Bone marrow smear · image size 250×250: 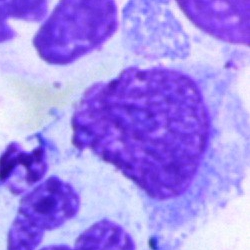

The cell type is artifact.